Bone marrow smear. Brightfield, 40× oil-immersion objective:
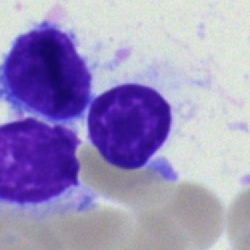 Morphology → lymphocyte.